May-Grünwald-Giemsa-stained; 360×363 px; peripheral blood film
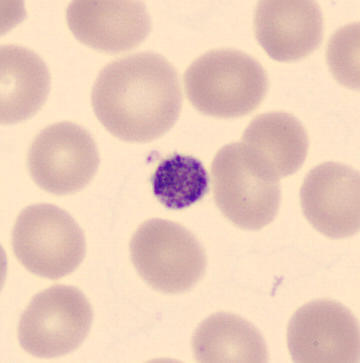
A thrombocyte.